Bone marrow smear.
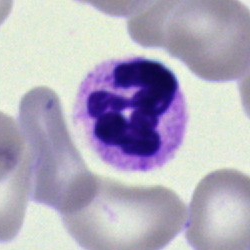

Morphology consistent with a polymorphonuclear neutrophil.